Bone marrow smear.
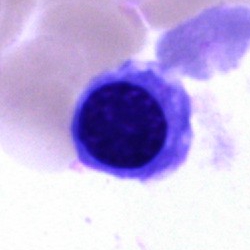

Morphology consistent with a nucleated red blood cell.